Bone marrow aspirate smear.
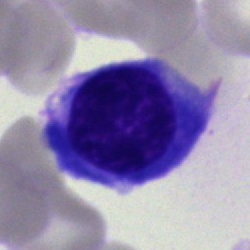

Q: What is the morphological classification of this cell?
A: A nucleated red cell.